Brightfield, 40× oil-immersion objective. Cropped around one cell. Bone marrow smear
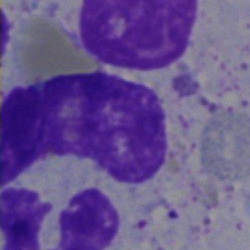
Classification — artefact.